Bone marrow aspirate smear.
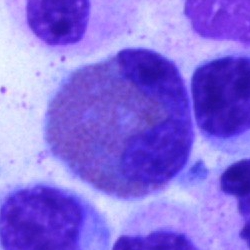

Specimen: bone marrow aspirate smear.
Cell type: eosinophilic granulocyte.